Bone marrow aspirate smear · single-cell crop — 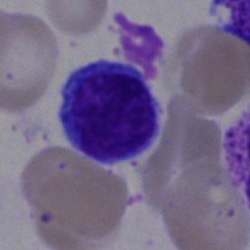 Q: Identify the cell.
A: It is a lymphocyte.